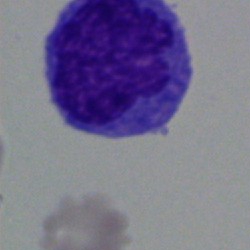

Morphological class: monocyte.